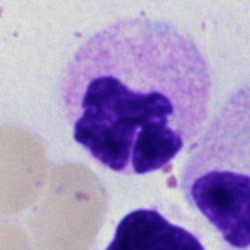 Neutrophil (segmented).